Bone marrow smear — 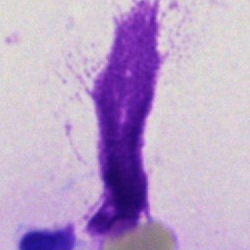

Classification = artefact.